Bone marrow aspirate smear. 250 by 250 pixels — 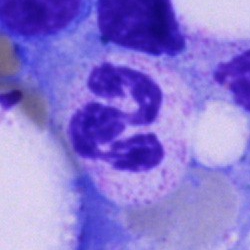
Classification — polymorphonuclear neutrophil.